Bone marrow aspirate smear
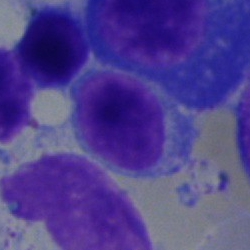
Morphological class — lymphocyte.